Bone marrow aspirate smear; 250×250 px: 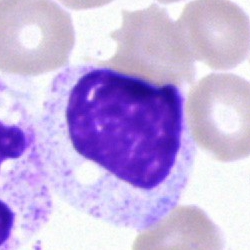Q: What is shown here?
A: Artefact.